Bone marrow aspirate smear.
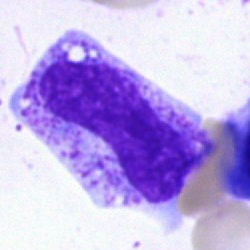
Q: What is shown here?
A: Band-form neutrophil.